Cropped around one cell · bone marrow aspirate smear.
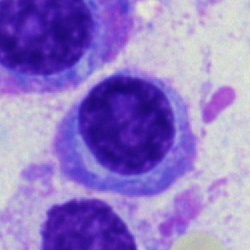 The cell type is plasmacyte.